Bone marrow aspirate smear — 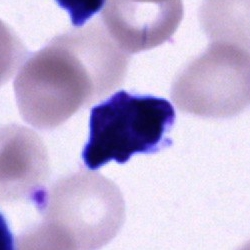Specimen: bone marrow aspirate smear.
Classification: unidentifiable cell.